Bone marrow aspirate smear; cropped around one cell; brightfield, 40× oil-immersion objective — 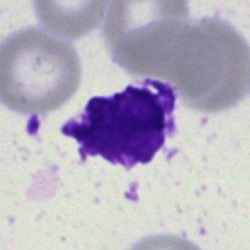

Showing an artefact.